Bone marrow smear: 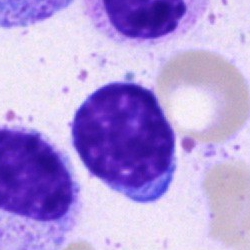 The cell is lymphocyte.